400×400 px; Romanowsky-type stain; peripheral blood film:
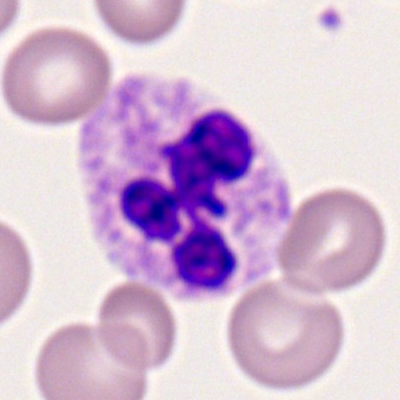 Showing a neutrophil (segmented).